Bone marrow smear:
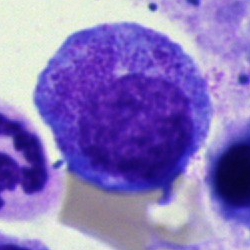 The cell shown is a myelocyte.